Bone marrow smear:
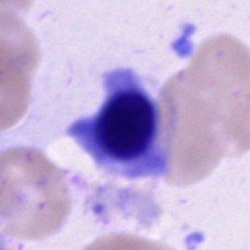
Q: Identify the cell.
A: A nucleated red blood cell.